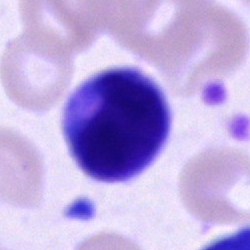 Q: Identify the cell.
A: Unidentifiable cell.